Peripheral blood smear: 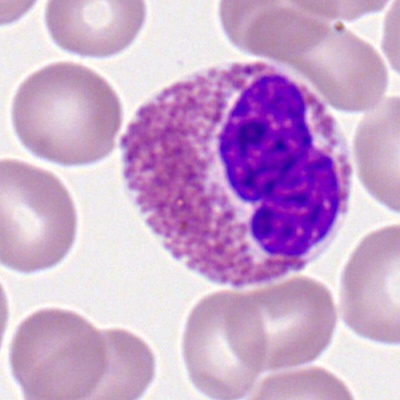
Morphology → eosinophil.